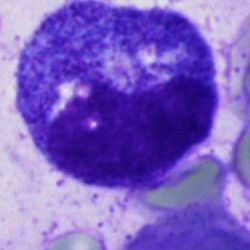Progranulocyte.